Bone marrow smear. Image size 250×250 — 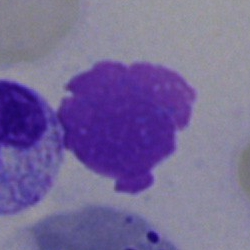 This is an artifact.